Bone marrow smear; 40× objective, oil immersion
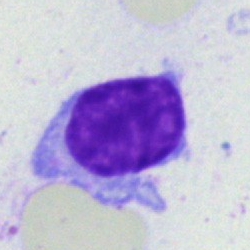 The cell is lymphocyte.